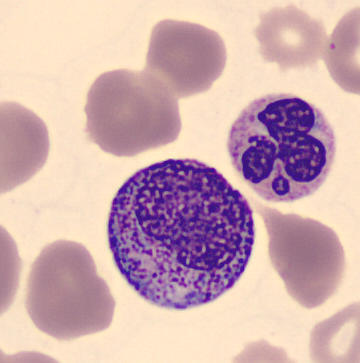A progranulocyte.